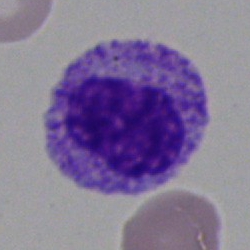 The cell type is myelocyte.